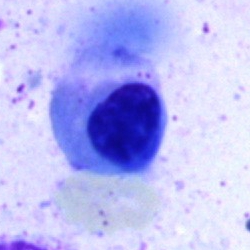

Specimen: bone marrow smear.
Cell type: erythroblast.